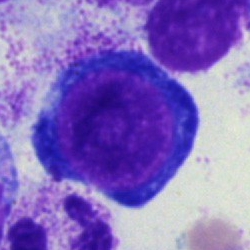

Morphology — proerythroblast.